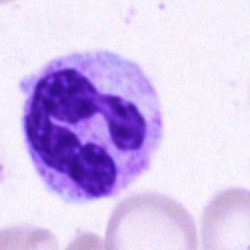
Bone marrow smear showing a polymorphonuclear neutrophil.